Cell of interest centered in the field; bone marrow smear; image size 250×250.
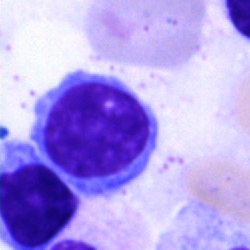 The classification is lymphocyte.